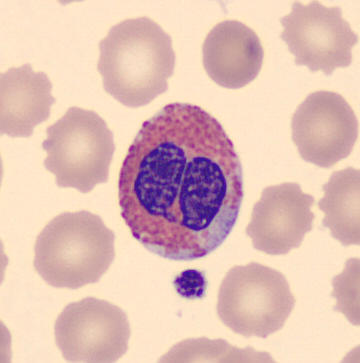 Q: What type of cell is this?
A: This is an eosinophilic granulocyte.